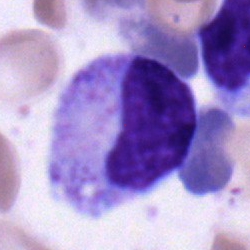

{"cell_type": "myelocyte", "lineage": "myeloid"}